Bone marrow smear · May-Grünwald-Giemsa/Pappenheim stain · brightfield, 40× oil-immersion objective
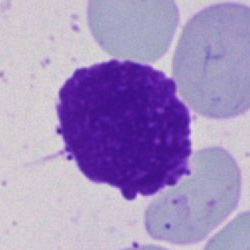Q: What is shown here?
A: Artifact.